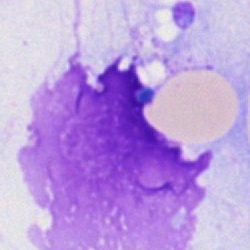{"cell_type": "artifact"}